May-Grünwald-Giemsa/Pappenheim stain; bone marrow aspirate smear:
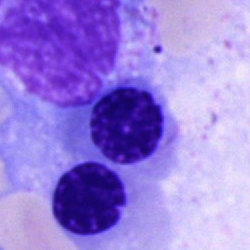

Cell = erythroblast.